Bone marrow smear
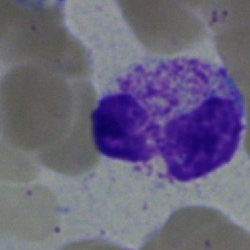

Morphological class — segmented neutrophil.